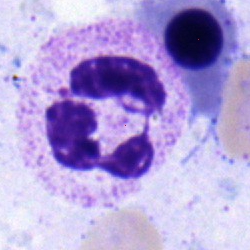

Cell — segmented neutrophil.